Bone marrow aspirate smear. Field centered on one cell:
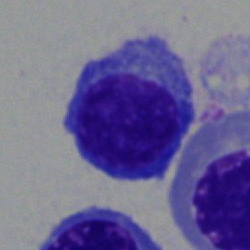Plasmacyte.